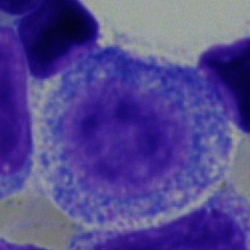 Morphological class: progranulocyte.